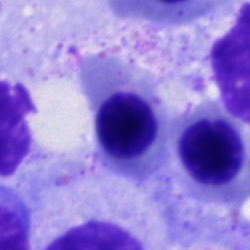The cell shown is a blast.